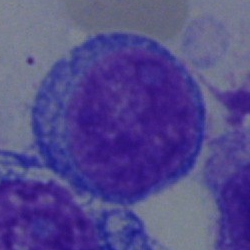Classification = blast.